May-Grünwald-Giemsa/Pappenheim stain · single-cell crop · bone marrow aspirate smear — 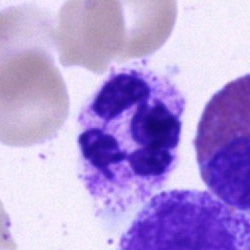

This is a neutrophil (segmented).